Bone marrow smear: 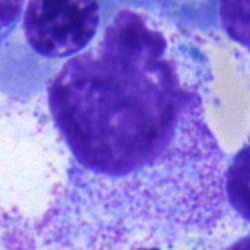

Morphology consistent with a myelocyte.